Bone marrow smear: 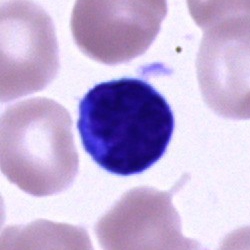 {"cell_type": "lymphocyte", "lineage": "lymphoid"}